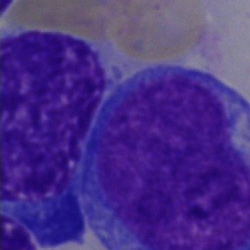Bone marrow aspirate smear, cell at the center — pronormoblast.